Single-cell crop. Bone marrow smear:
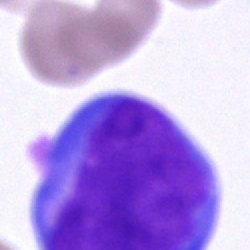
An unidentifiable cell.